Peripheral blood film
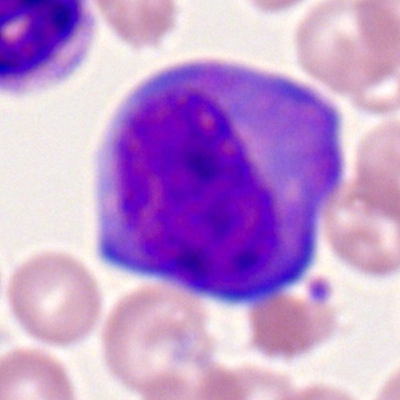Q: Which cell type is shown here?
A: Myeloid blast.